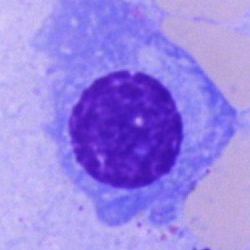
Cell at the center identified as a plasmacyte.